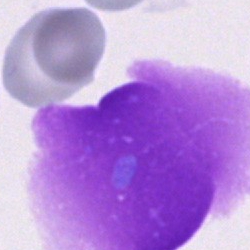Bone marrow aspirate smear, cell at the center — artefact.